Bone marrow smear: 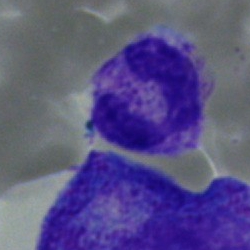
Specimen: bone marrow aspirate smear.
Cell: segmented neutrophil.
Lineage: myeloid.